40× objective, oil immersion. Bone marrow smear: 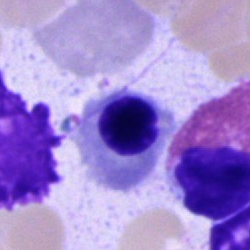Showing an erythroblast.